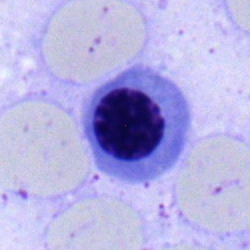Classification = erythroblast.